Bone marrow smear. Cropped around one cell. Pappenheim-stained.
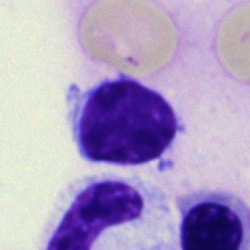

This is a lymphocyte.